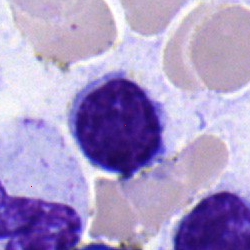
A lymphocyte on a bone marrow smear.